Bone marrow smear.
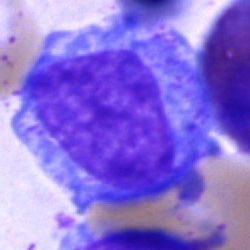Morphological class — promyelocyte.